Peripheral blood film:
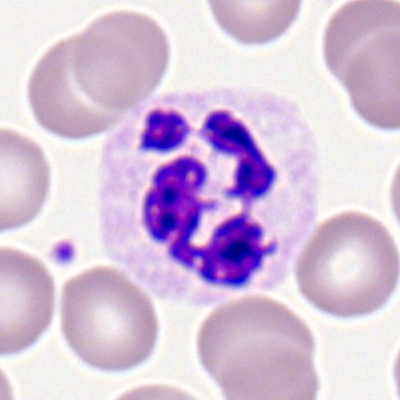
Morphology consistent with a polymorphonuclear neutrophil.